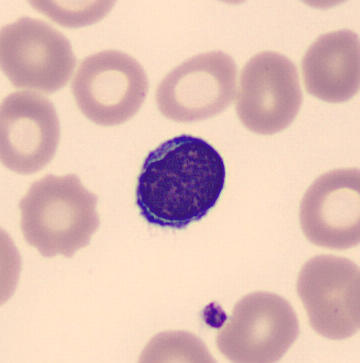

Image: May-Grünwald-Giemsa-stained; automated cell imaging (CellaVision DM96); peripheral blood film. Cell at the center identified as a lymphocyte.